Bone marrow aspirate smear · 250×250 px
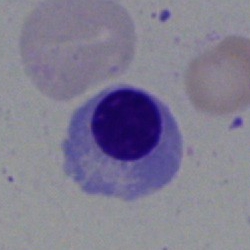Cell type = normoblast.